Brightfield, 40× oil-immersion objective · field centered on one cell · bone marrow smear:
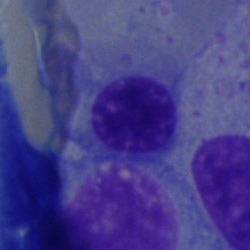Specimen: bone marrow aspirate smear.
Classification: nucleated red blood cell.
Lineage: erythroid.